Cropped around one cell · bone marrow smear: 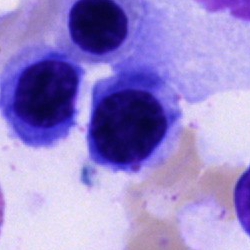 Q: What cell is this?
A: Unidentifiable cell.